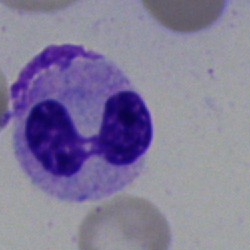

Classification: neutrophil (segmented).